Bone marrow aspirate smear.
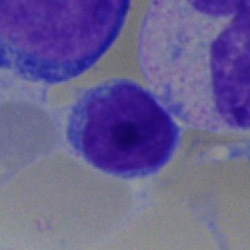 Q: Identify the cell.
A: A lymphocyte.